Cropped around one cell. Bone marrow aspirate smear:
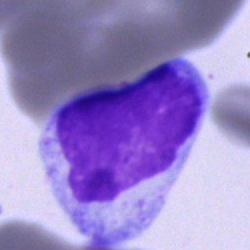Cell type: unidentifiable cell.